Bone marrow smear; 40× objective, oil immersion; 250×250
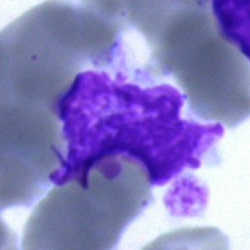 Cell at the center identified as an artifact.